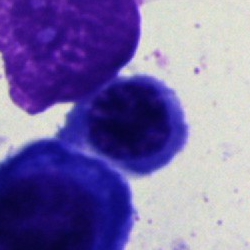

Specimen: bone marrow aspirate smear.
Classification: nucleated red blood cell.
Lineage: erythroid.